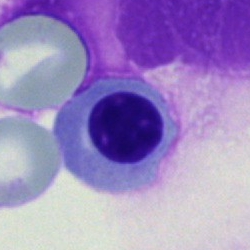 Specimen: bone marrow smear.
Cell: normoblast.